Bone marrow smear; 250×250:
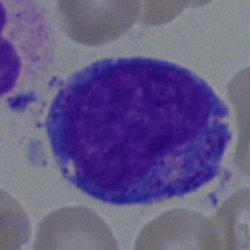Specimen: bone marrow smear.
Cell: progranulocyte.
Lineage: myeloid.